Bone marrow aspirate smear
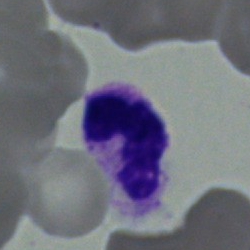
{"cell_type": "segmented neutrophil", "lineage": "myeloid"}